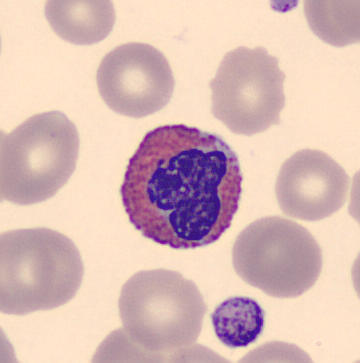 Showing an eosinophilic granulocyte. Peripheral blood smear.